Bone marrow smear
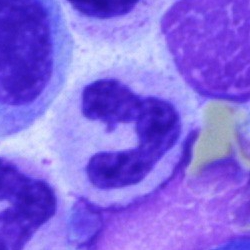The cell shown is a segmented neutrophil.